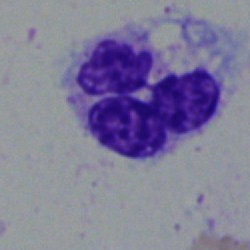

Bone marrow aspirate smear, cell at the center — neutrophil (segmented).